Bone marrow smear:
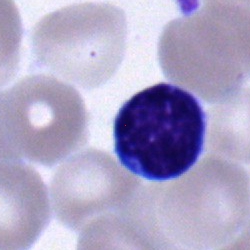 Classification: lymphocyte.